Bone marrow aspirate smear; brightfield, 40× oil-immersion objective; MGG-stained
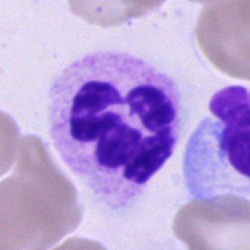
Showing a polymorphonuclear neutrophil.